Bone marrow aspirate smear · May-Grünwald-Giemsa/Pappenheim stain: 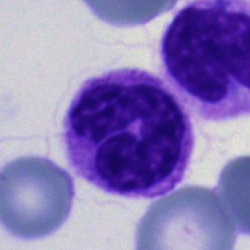

Showing a polymorphonuclear neutrophil.